Bone marrow smear — 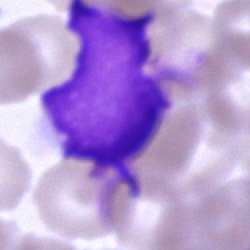 Q: What is shown here?
A: Artefact.